Brightfield, 40× oil-immersion objective; bone marrow aspirate smear:
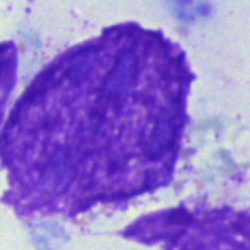 Classification = artifact.